Peripheral blood film; Romanowsky-stained; 400×400 px:
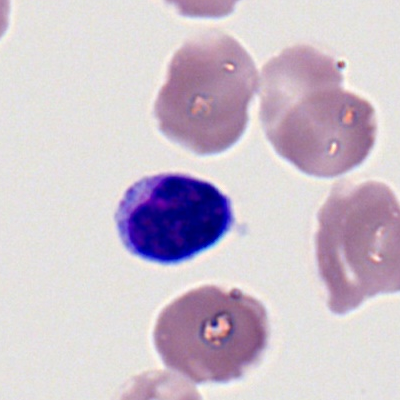 Cell type = typical lymphocyte.